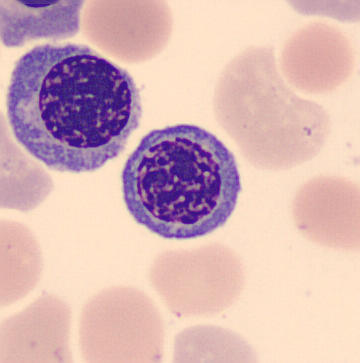

Peripheral blood smear.

Q: What is shown here?
A: A nucleated red blood cell.